M8 digital microscope (Precipoint), 100× oil immersion. Peripheral blood smear. Cell of interest centered in the field
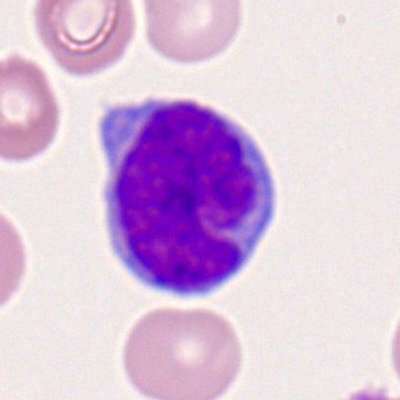Morphological class — monocyte.